Bone marrow aspirate smear · 250×250: 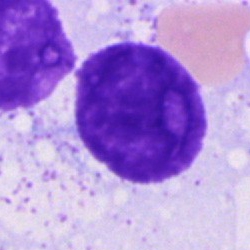
The morphological class is artifact.